Bone marrow smear — 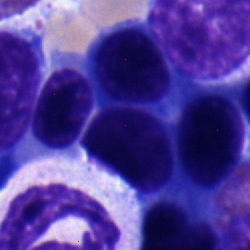

Cell type — nucleated red blood cell.